Bone marrow aspirate smear:
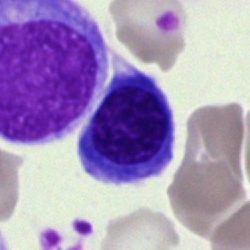 This is an erythroblast.